Peripheral blood film:
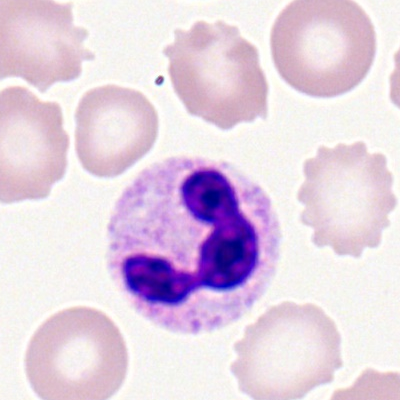 Q: What type of cell is this?
A: This is a segmented neutrophil.